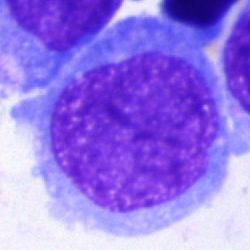Specimen: bone marrow aspirate smear.
Cell: blast cell.